May-Grünwald-Giemsa stain. Bone marrow smear
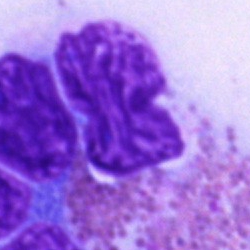 The classification is artefact.